Brightfield microscopy, 40× oil immersion. Bone marrow aspirate smear:
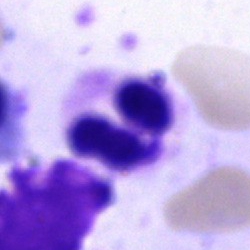Cell type — polymorphonuclear neutrophil.